Bone marrow smear: 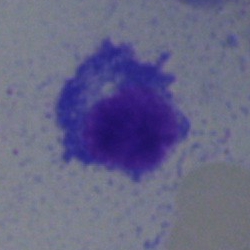
Q: What type of cell is this?
A: A plasmacyte.